Bone marrow smear
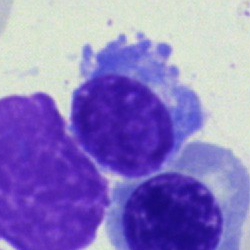
Cell type: plasma cell.